Bone marrow smear; 40× objective, oil immersion
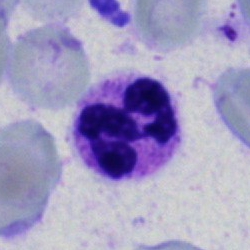

Classification — polymorphonuclear neutrophil.